Bone marrow aspirate smear · single-cell crop:
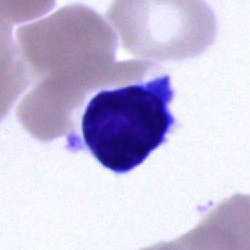 Cell at the center identified as a lymphocyte.